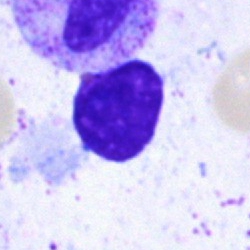

This is an artefact.